Bone marrow aspirate smear. Brightfield microscopy, 40× oil immersion:
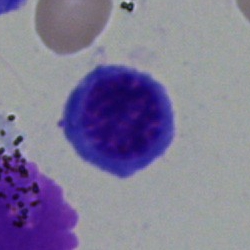
Nucleated red cell.